Bone marrow aspirate smear.
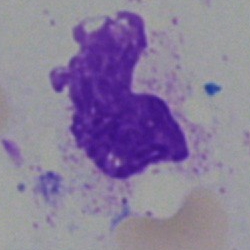Cell: artefact.